Bone marrow aspirate smear — 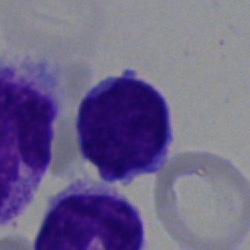Classification = lymphocyte.